Bone marrow smear — 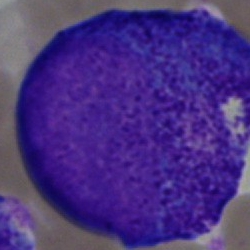The cell shown is a promyelocyte.